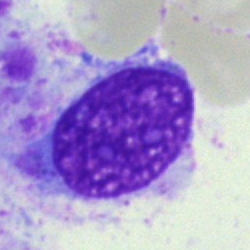 Impression → artifact.